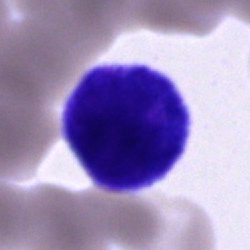
{"cell_type": "unidentifiable cell"}